Bone marrow aspirate smear: 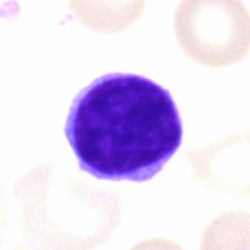
{"cell_type": "lymphocyte", "lineage": "lymphoid"}